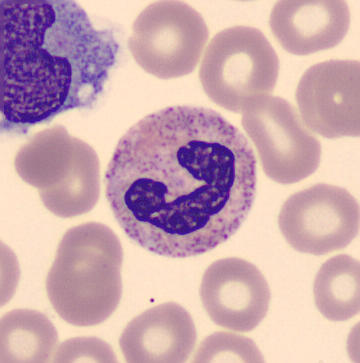

Cell type = neutrophil (band).
Preparation: CellaVision DM96 · MGG stain · peripheral blood film.